Cell of interest centered in the field; peripheral blood smear:
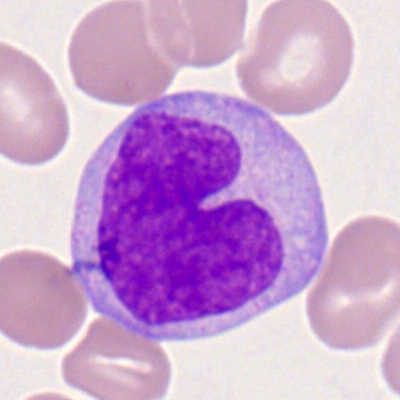 This is a monocyte.